Image size 250×250 · bone marrow aspirate smear:
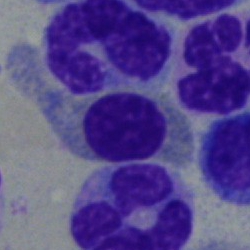
Morphology — normoblast.